Bone marrow aspirate smear · field centered on one cell · brightfield, 40× oil-immersion objective.
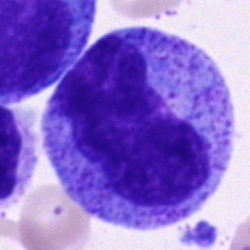
Morphological class: promyelocyte.